Cropped around one cell. Bone marrow aspirate smear:
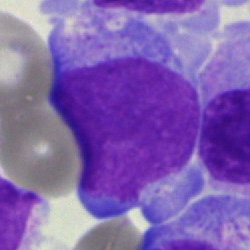This is a blast cell.